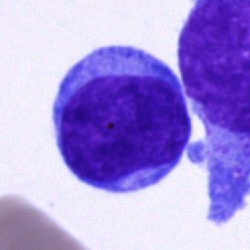Specimen: bone marrow smear.
Cell type: blast.